400 by 400 pixels · peripheral blood smear: 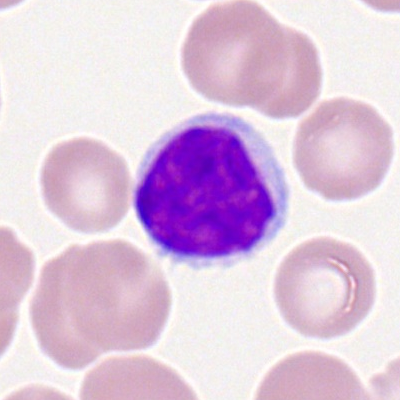

Specimen: peripheral blood film.
Morphological class: typical lymphocyte.